Bone marrow aspirate smear — 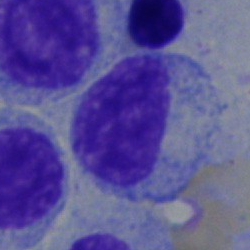
The cell is myelocyte.